Bone marrow aspirate smear:
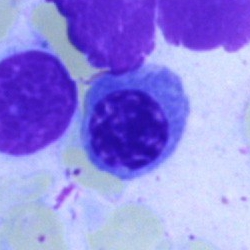
The cell type is normoblast.